Bone marrow aspirate smear:
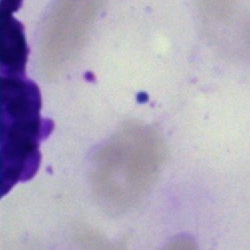

An artifact.